Bone marrow aspirate smear:
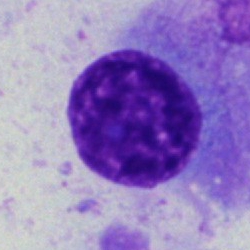 Morphological class: artifact.